Bone marrow smear: 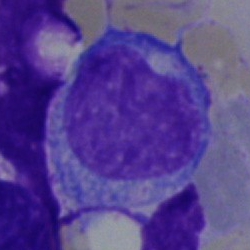 This is a progranulocyte.